Single-cell crop · image size 250×250 · bone marrow aspirate smear
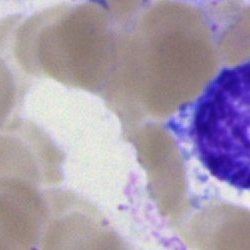
An unidentifiable cell.